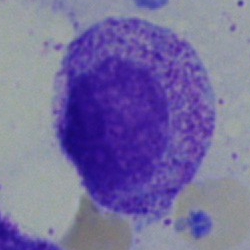
This is a myelocyte.